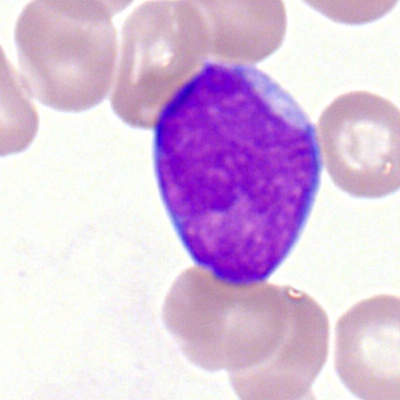The cell shown is a myeloblast.